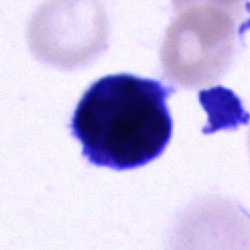 The morphological class is unidentifiable cell.